Bone marrow aspirate smear — 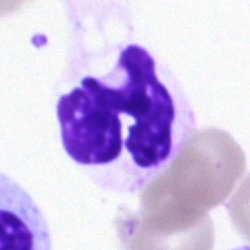 Morphology consistent with a polymorphonuclear neutrophil.